Bone marrow smear
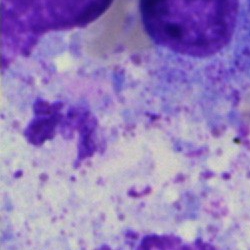

The classification is artifact.